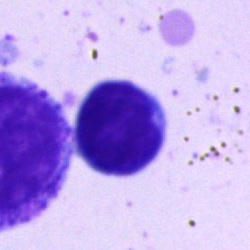

Specimen: bone marrow aspirate smear.
Morphological class: lymphocyte.
Lineage: lymphoid.